Bone marrow smear
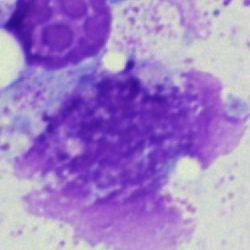
{"cell_type": "artifact"}